Bone marrow aspirate smear; May-Grünwald-Giemsa stain
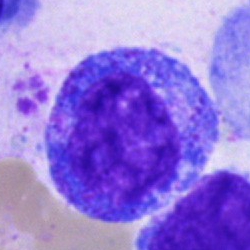Promyelocyte.